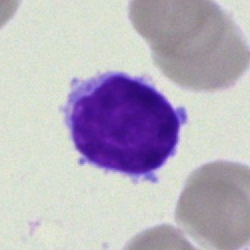
Q: What type of cell is this?
A: A lymphocyte.